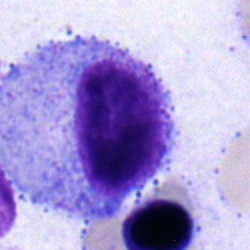 The cell is progranulocyte.